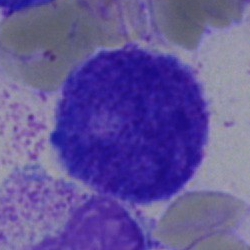
The cell shown is a progranulocyte.